Cropped around one cell · bone marrow smear
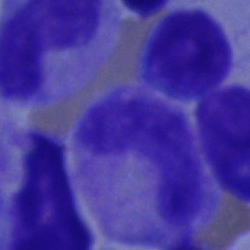Cell type — band neutrophil.